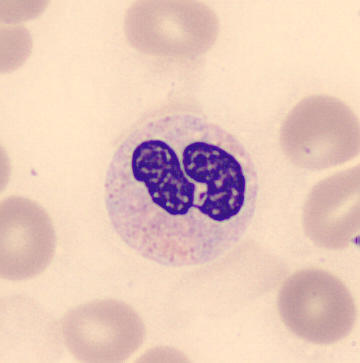{"cell_type": "segmented neutrophil"} Preparation: MGG-stained · peripheral blood smear.